Field centered on one cell; 250×250 px; bone marrow aspirate smear:
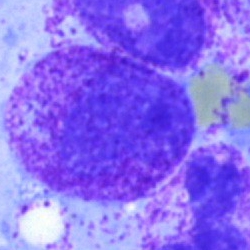 The cell shown is a myelocyte.